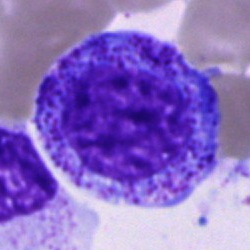
The cell type is progranulocyte.